Bone marrow smear; May-Grünwald-Giemsa/Pappenheim stain; brightfield microscopy, 40× oil immersion.
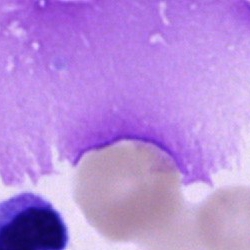 Showing an artifact.